Bone marrow smear:
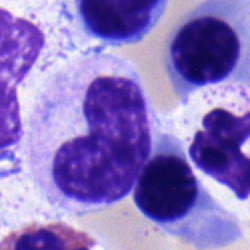

{"cell_type": "band neutrophil", "lineage": "myeloid"}